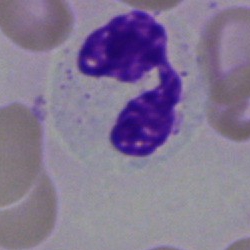 Specimen: bone marrow smear.
Morphological class: segmented neutrophil.